40× oil immersion; bone marrow aspirate smear; May-Grünwald-Giemsa/Pappenheim stain:
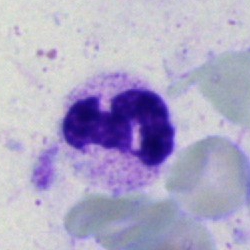

Morphological class — polymorphonuclear neutrophil.